40× objective, oil immersion; bone marrow aspirate smear; 250×250.
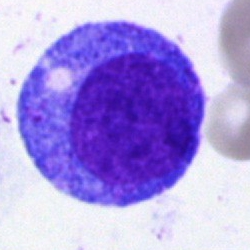
Showing a progranulocyte.